Peripheral blood smear. 400 by 400 pixels
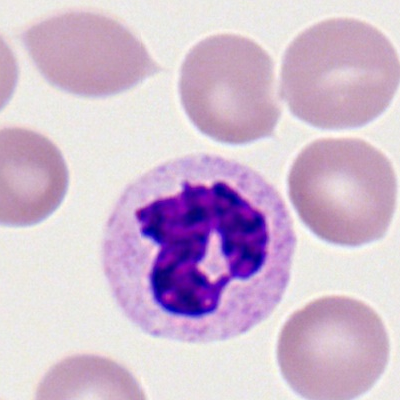 The cell type is neutrophil (segmented).